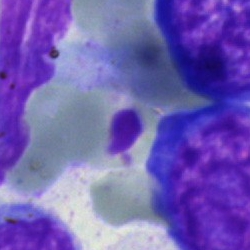
Bone marrow aspirate smear, cell at the center — artifact.